Bone marrow smear.
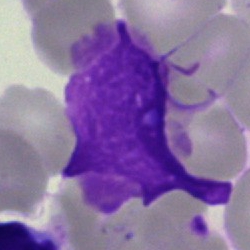
Cell: artefact.